Bone marrow aspirate smear
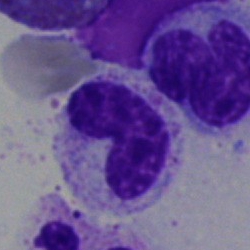
Morphology consistent with a neutrophil (band).